Image size 250×250; bone marrow aspirate smear — 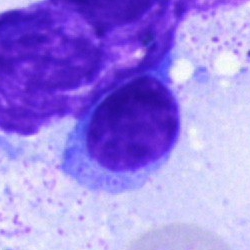 Specimen: bone marrow smear.
Cell type: lymphocyte.
Lineage: lymphoid.